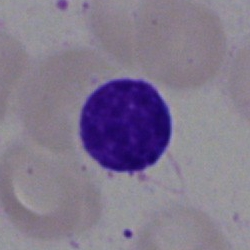
Impression → lymphocyte.